Bone marrow aspirate smear — 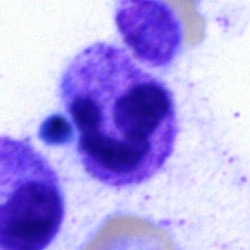Morphological class = polymorphonuclear neutrophil.